Bone marrow smear
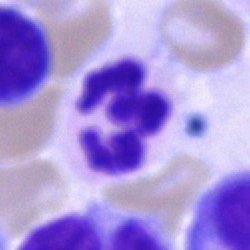
Q: What cell is this?
A: A polymorphonuclear neutrophil.